Bone marrow aspirate smear
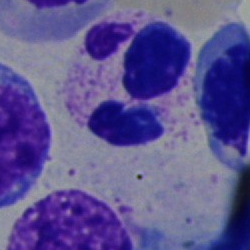Cell at the center identified as a neutrophil (segmented).